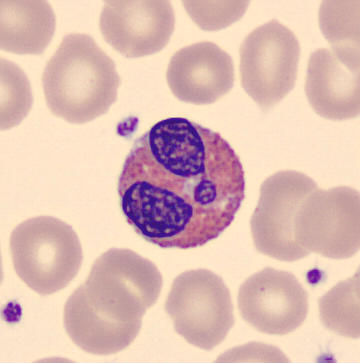 Cell type = eosinophil.